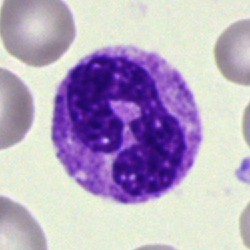
A polymorphonuclear neutrophil on a bone marrow smear.